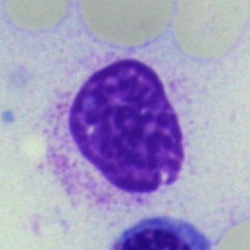

Cell type — artifact.